Cell of interest centered in the field. Brightfield, 40× oil-immersion objective. Bone marrow aspirate smear — 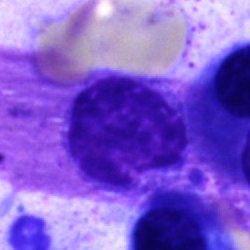Specimen: bone marrow aspirate smear.
Classification: artefact.